Bone marrow aspirate smear: 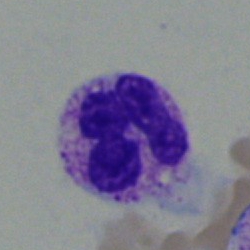Impression → neutrophil (segmented).